Bone marrow smear.
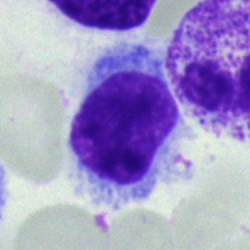Morphology — hairy cell.